Bone marrow aspirate smear: 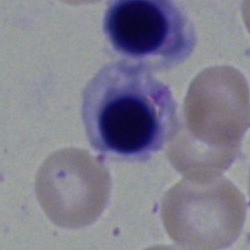Q: What is shown here?
A: Nucleated red cell.